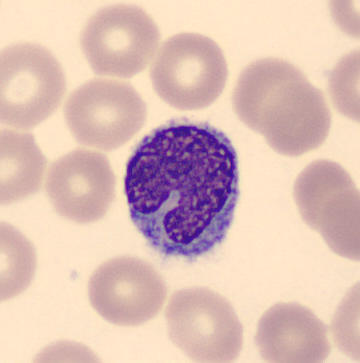Specimen: peripheral blood smear.
Cell: monocyte.
Lineage: myeloid.